40× oil immersion. 250×250 px. Bone marrow aspirate smear:
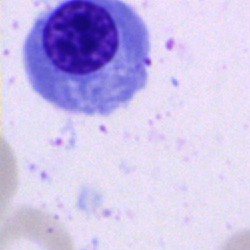

Showing a nucleated red cell.